Bone marrow smear: 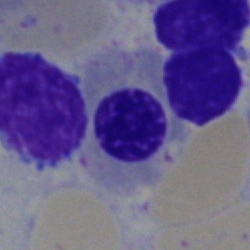

Morphology consistent with a nucleated red blood cell.